Bone marrow smear.
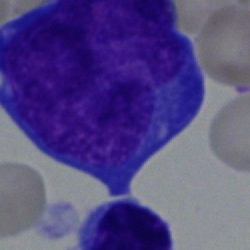
Q: What type of cell is this?
A: Blast cell.